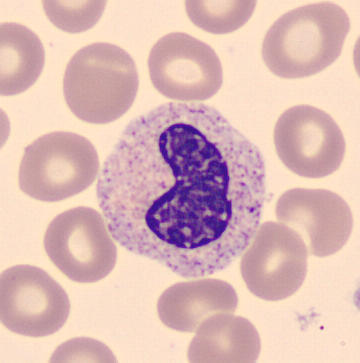

Preparation: Peripheral blood smear · imaged on a CellaVision DM96 analyser.

Q: What is this?
A: A band-form neutrophil.